Bone marrow smear.
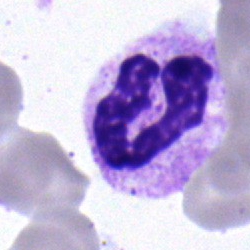

Cell type — band neutrophil.